Bone marrow aspirate smear; 40× objective, oil immersion — 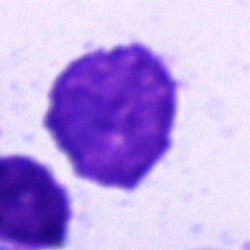{"cell_type": "artifact"}